Brightfield, 40× oil-immersion objective · bone marrow smear:
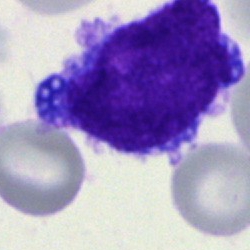
Showing a blast.